Bone marrow aspirate smear. 250 by 250 pixels. Cropped around one cell.
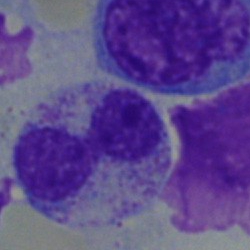 {"cell_type": "segmented neutrophil", "lineage": "myeloid"}